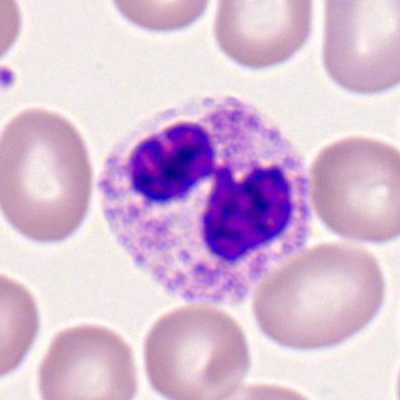 Neutrophil (segmented).